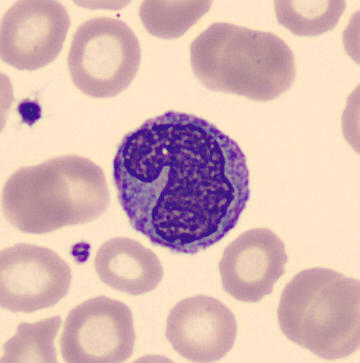Showing a monocyte.